Bone marrow smear; May-Grünwald-Giemsa stain — 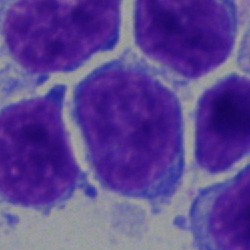

This is a lymphocyte.